Bone marrow aspirate smear:
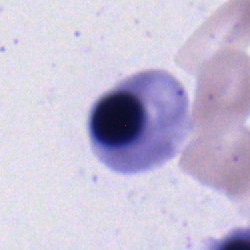This is a nucleated red cell.